Bone marrow aspirate smear: 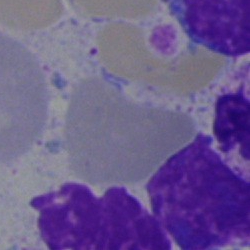 {"cell_type": "artefact"}